Bone marrow aspirate smear — 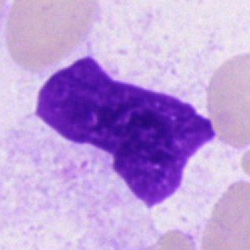Q: What is shown here?
A: This is an artifact.